Bone marrow aspirate smear.
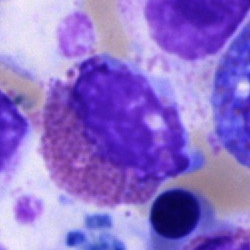 Morphological class = eosinophilic granulocyte.